Peripheral blood film · 100× oil immersion, 14.14 px/µm:
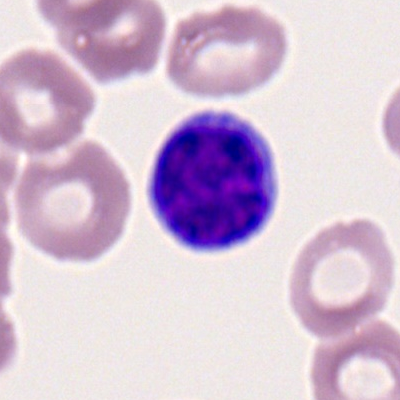 Cell at the center identified as a lymphocyte.